Bone marrow smear:
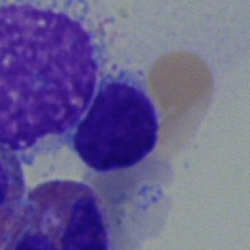

Cell = lymphocyte.